Bone marrow aspirate smear · 40× objective, oil immersion: 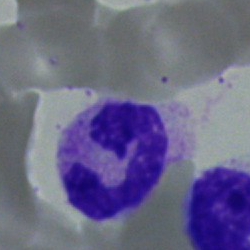{"cell_type": "stab cell", "lineage": "myeloid"}